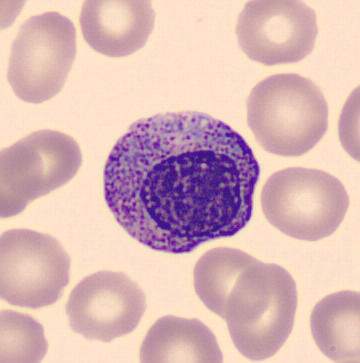The cell is myelocyte.